Bone marrow aspirate smear.
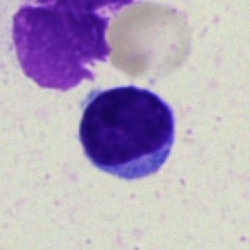 Showing a lymphocyte.